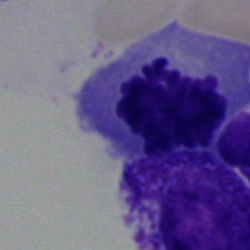

Showing an erythroblast.